May-Grünwald-Giemsa stain. Bone marrow aspirate smear.
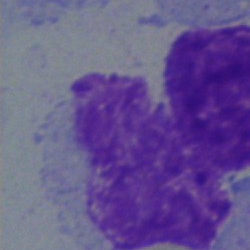The morphological class is blast.